Bone marrow aspirate smear. 40× oil immersion
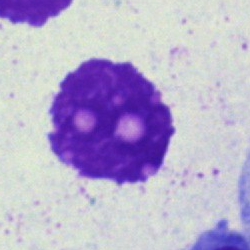

Artefact.